Bone marrow aspirate smear — 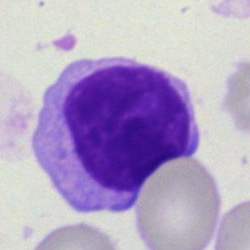Impression → lymphocyte.